Bone marrow smear; single-cell crop — 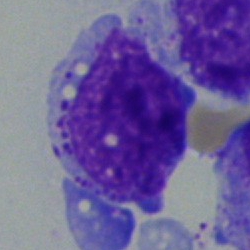 Q: What type of cell is this?
A: This is a blast.